Bone marrow smear.
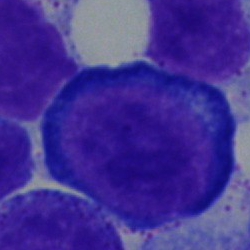

Morphology consistent with a proerythroblast.